Bone marrow smear. May-Grünwald-Giemsa/Pappenheim stain: 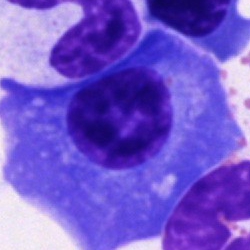Showing a plasmacyte.